Bone marrow aspirate smear · MGG-stained
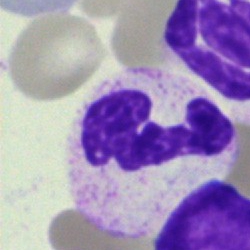

Morphology consistent with a neutrophil (segmented).